May-Grünwald-Giemsa stain. Bone marrow aspirate smear:
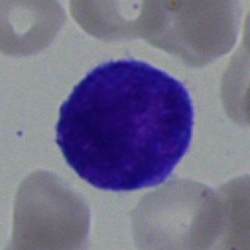Q: What cell is this?
A: A progranulocyte.